Image size 250×250. Bone marrow smear. Single-cell crop
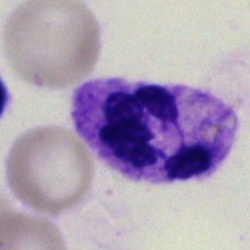Cell at the center identified as a neutrophil (segmented).